Bone marrow aspirate smear. Brightfield, 40× oil-immersion objective
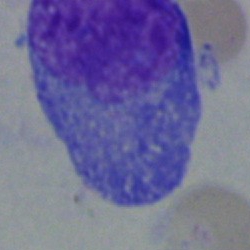 Specimen: bone marrow smear.
Cell type: blast cell.